Bone marrow aspirate smear:
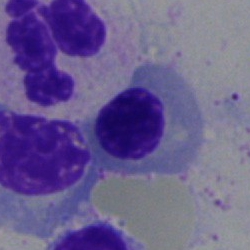This is a nucleated red blood cell.